Bone marrow aspirate smear: 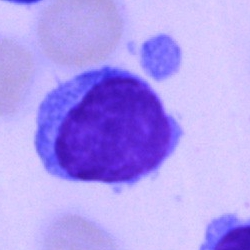 Cell: lymphocyte.